Peripheral blood smear
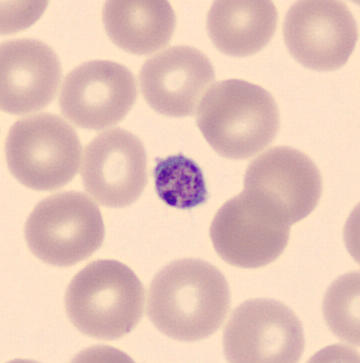
Morphological class — platelet (thrombocyte).